Bone marrow smear:
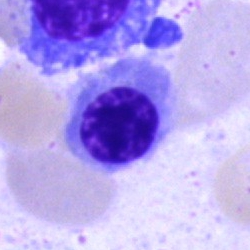Nucleated red cell.